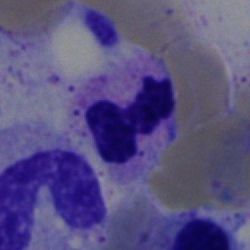Specimen: bone marrow smear.
Cell type: segmented neutrophil.
Lineage: myeloid.